Bone marrow aspirate smear — 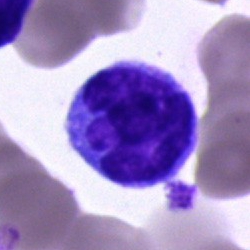
Cell at the center identified as a monocyte.